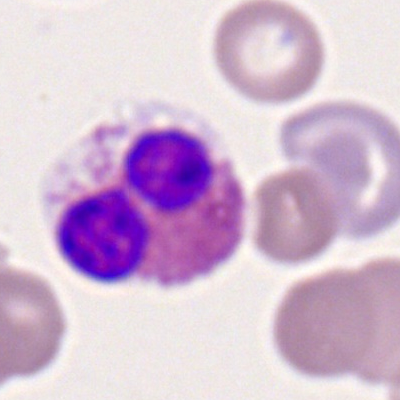 Morphology → eosinophil.